250×250; 40× objective, oil immersion; bone marrow smear.
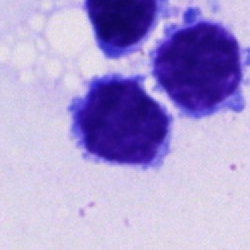

Showing a lymphocyte.